Bone marrow smear. Cropped around one cell — 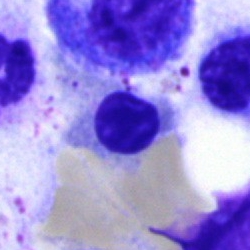 Showing a nucleated red blood cell.